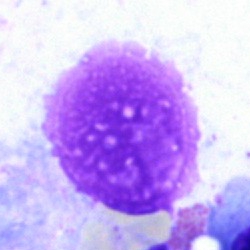
The cell shown is an artefact.